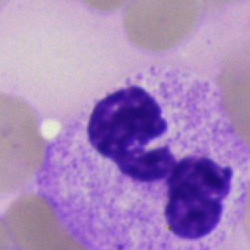 Showing a segmented neutrophil.